Peripheral blood film
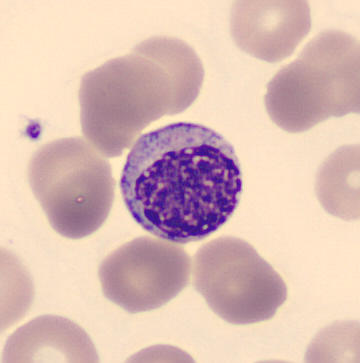
The cell shown is a myelocyte.